Brightfield microscopy, 40× oil immersion · bone marrow aspirate smear · 250 by 250 pixels:
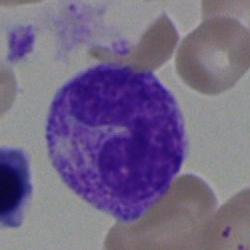 Morphology consistent with a band neutrophil.